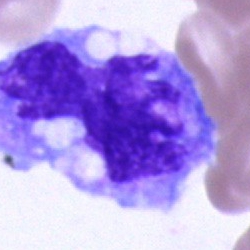
Q: What cell is this?
A: This is a monocyte.